Bone marrow smear.
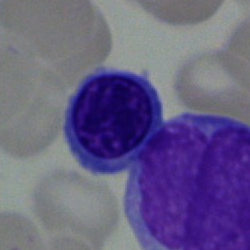
Showing a lymphocyte.